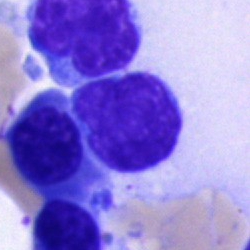Bone marrow smear showing a lymphocyte.